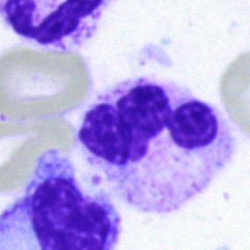

A neutrophil (segmented) on a bone marrow smear.